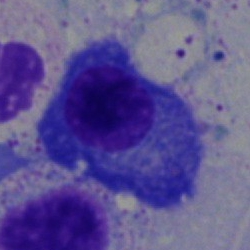 Impression — plasmacyte.